Bone marrow aspirate smear · 250×250: 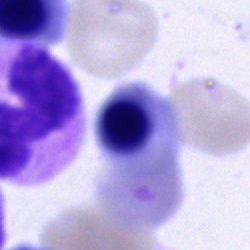This is a nucleated red blood cell.